250×250 px. Bone marrow aspirate smear. Cropped around one cell.
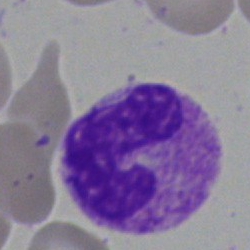 Impression → band neutrophil.